40× oil immersion; single-cell crop; bone marrow smear — 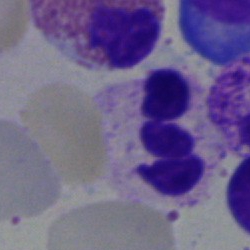The cell is segmented neutrophil.